100× oil immersion, 14.14 px/µm; peripheral blood film: 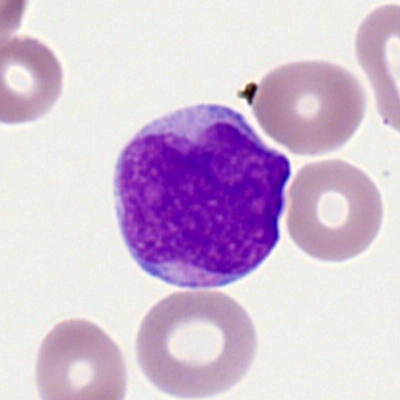
Morphology consistent with a myeloid blast.